Bone marrow aspirate smear — 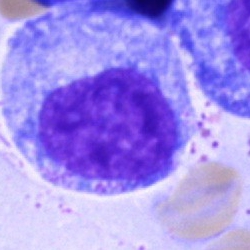Progranulocyte.